Peripheral blood film: 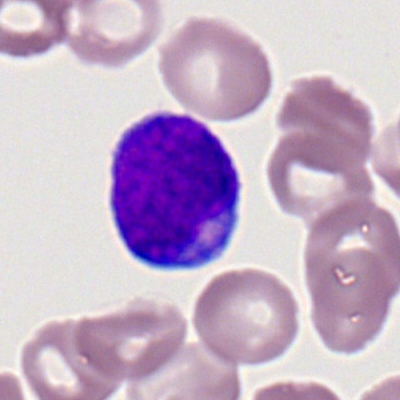 Q: What is shown here?
A: It is a lymphocyte.